Bone marrow smear · brightfield, 40× oil-immersion objective · 250 by 250 pixels
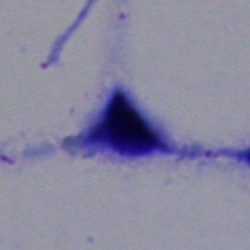 Morphology consistent with an artifact.